Bone marrow aspirate smear; cell of interest centered in the field; brightfield microscopy, 40× oil immersion.
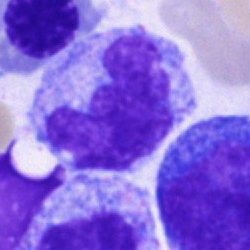

{"cell_type": "monocyte"}